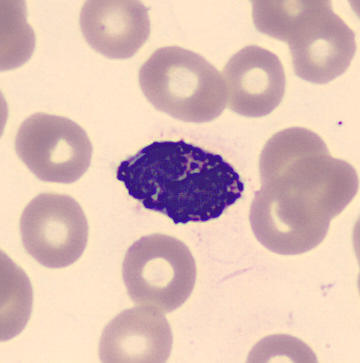 {"cell_type": "basophil"}